Bone marrow aspirate smear.
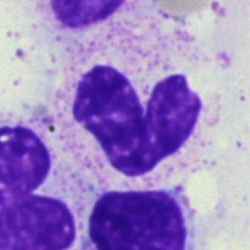Q: Identify the cell.
A: Segmented neutrophil.